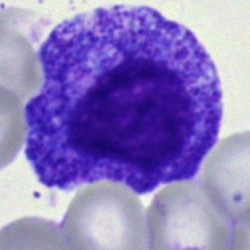 Classification = progranulocyte.